Peripheral blood smear.
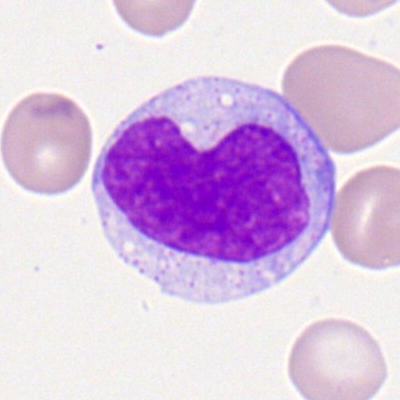 Specimen: peripheral blood smear.
Morphological class: monocyte.